Bone marrow aspirate smear
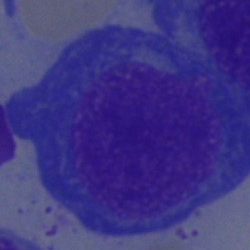
Morphology — proerythroblast.